Bone marrow aspirate smear. May-Grünwald-Giemsa/Pappenheim stain
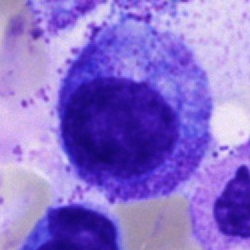

Impression → progranulocyte.